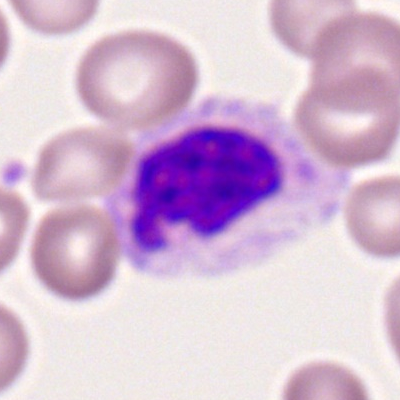

Cell type = neutrophil (segmented).